Bone marrow smear — 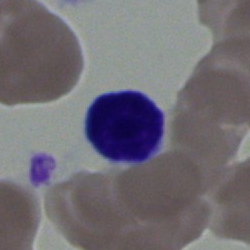
Classification = lymphocyte.